Bone marrow smear · 40× oil immersion
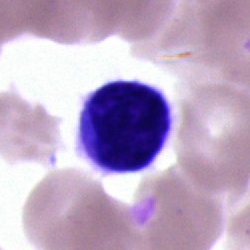

Morphology → lymphocyte.